Bone marrow smear
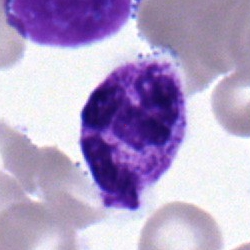Specimen: bone marrow aspirate smear.
Morphological class: polymorphonuclear neutrophil.
Lineage: myeloid.